Bone marrow smear: 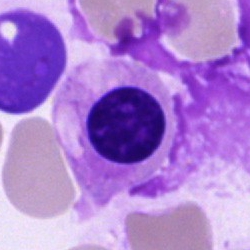 Q: What is shown here?
A: This is an unidentifiable cell.